Bone marrow smear — 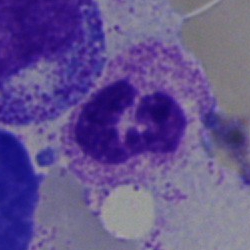

A polymorphonuclear neutrophil.